Bone marrow smear
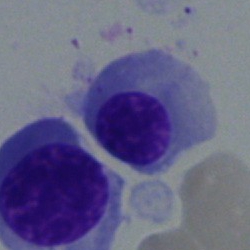Nucleated red blood cell.